Single-cell crop. Bone marrow aspirate smear. 40× oil immersion
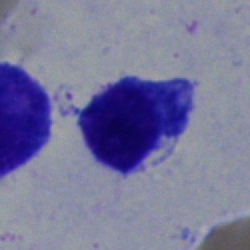This is a lymphocyte.